Bone marrow smear: 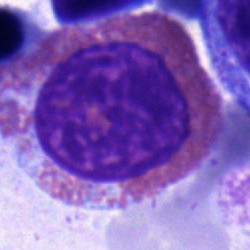

Specimen: bone marrow aspirate smear.
Classification: eosinophil.